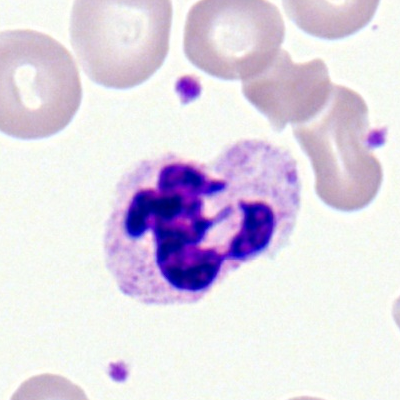Morphology → polymorphonuclear neutrophil.